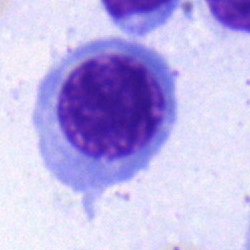
Erythroblast.